Bone marrow smear; 40× oil immersion
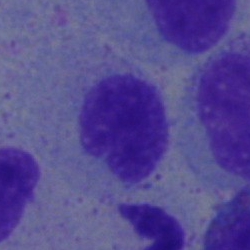
The morphological class is metamyelocyte.